40× oil immersion. Bone marrow smear
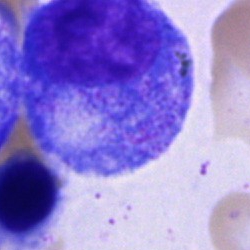
A promyelocyte.